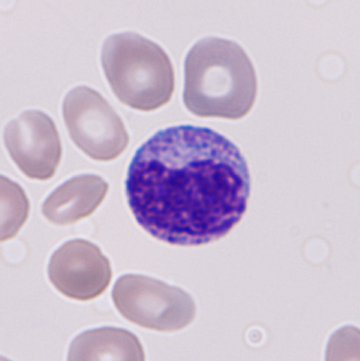Impression — immature granulocyte (promyelocyte, myelocyte or metamyelocyte).
Peripheral blood film.